Bone marrow aspirate smear. MGG-stained
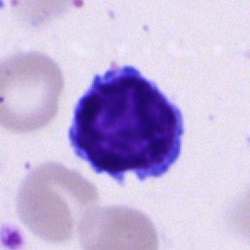Classification: lymphocyte.